Bone marrow aspirate smear; image size 250×250.
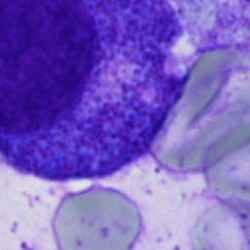 Morphology consistent with a progranulocyte.